Bone marrow aspirate smear. 250×250 px. 40× objective, oil immersion.
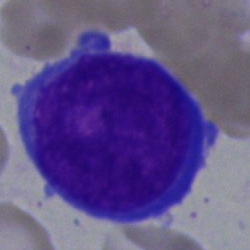 Morphological class — pronormoblast.